Bone marrow aspirate smear:
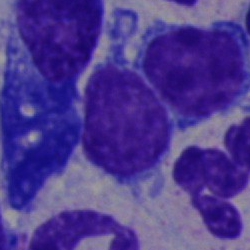 The cell shown is a lymphocyte.